Brightfield microscopy, 40× oil immersion · bone marrow aspirate smear.
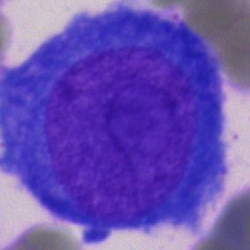
Blast.